Brightfield, 40× oil-immersion objective. Bone marrow aspirate smear. May-Grünwald-Giemsa stain: 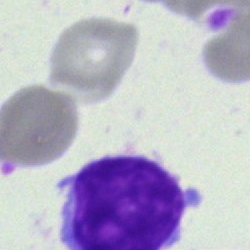

Cell at the center identified as a lymphocyte.